Brightfield microscopy, 40× oil immersion. Bone marrow smear — 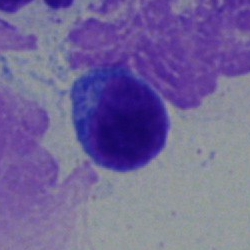

Classification = lymphocyte.